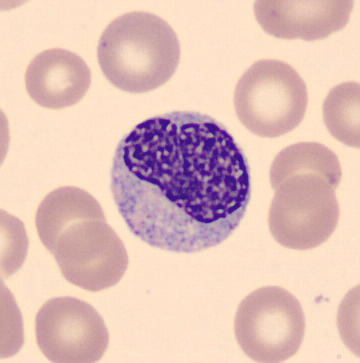
Identified as a metamyelocyte.
Acquisition: MGG-stained. Peripheral blood film.